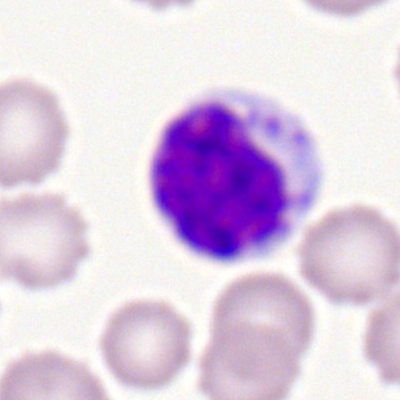

The morphological class is typical lymphocyte.